Bone marrow aspirate smear: 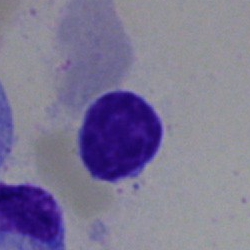A lymphocyte.